Bone marrow aspirate smear:
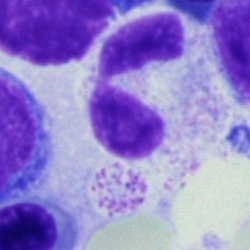Morphology — polymorphonuclear neutrophil.